MGG-stained; bone marrow smear — 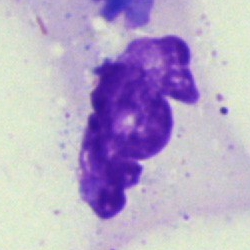An artifact.